Brightfield, 40× oil-immersion objective · bone marrow aspirate smear.
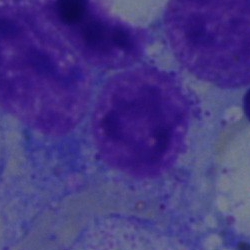

Morphology — myelocyte.